Bone marrow smear.
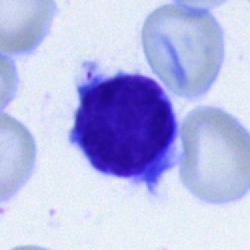
The cell shown is a lymphocyte.